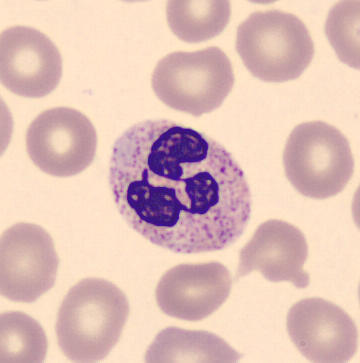Morphology consistent with a polymorphonuclear neutrophil.
Acquisition: Peripheral blood smear.